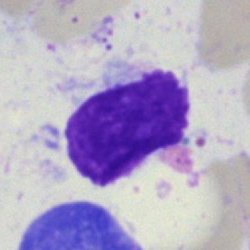
Q: What is shown here?
A: This is an artifact.